Bone marrow aspirate smear.
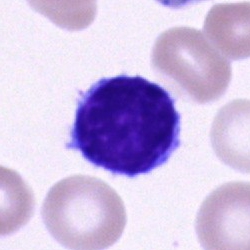 The cell shown is a lymphocyte.